Peripheral blood smear. Single-cell crop. 100× oil immersion.
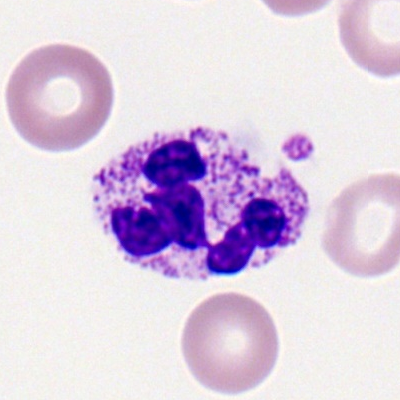 Classification: polymorphonuclear neutrophil.